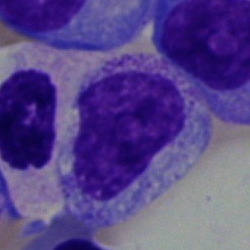

Showing a myelocyte.